Brightfield, 40× oil-immersion objective; bone marrow smear:
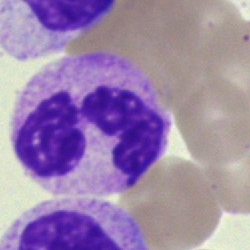 Classification — neutrophil (segmented).